Bone marrow aspirate smear
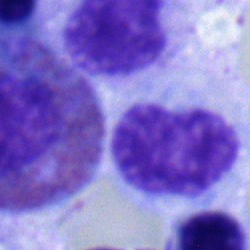 Morphology consistent with a metamyelocyte.